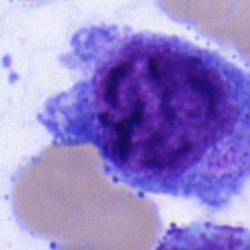

{"cell_type": "blast cell"}